Bone marrow smear.
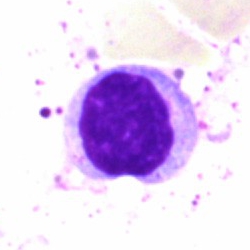
Lymphocyte.